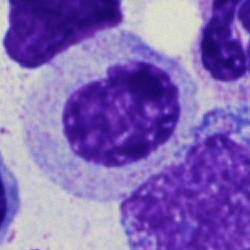Specimen: bone marrow aspirate smear.
Cell type: myelocyte.
Lineage: myeloid.